Bone marrow smear — 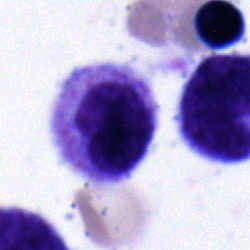

Showing a myelocyte.